Bone marrow aspirate smear:
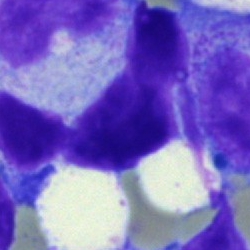
Morphology consistent with an unidentifiable cell.